Bone marrow aspirate smear: 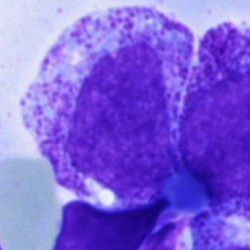Q: What is shown here?
A: It is a myelocyte.